Cropped around one cell; bone marrow aspirate smear — 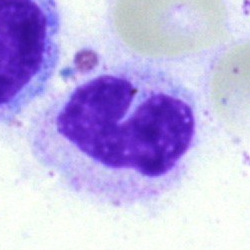 {"cell_type": "band neutrophil", "lineage": "myeloid"}